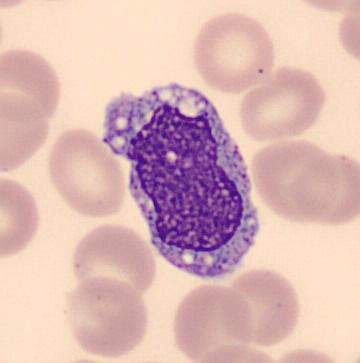
Preparation: Field centered on one cell. Peripheral blood film. MGG stain.

Cell type — monocyte.